Peripheral blood film.
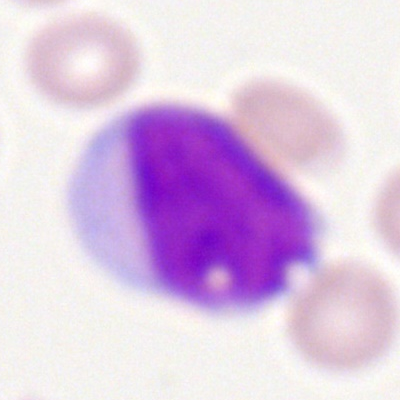A myeloblast.